Bone marrow aspirate smear — 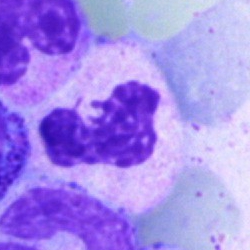 Showing a neutrophil (segmented).